Image size 250×250 · bone marrow smear — 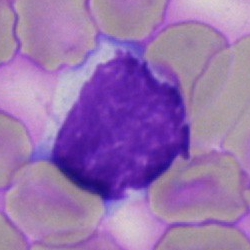

Impression — lymphocyte.